400×400. Peripheral blood film
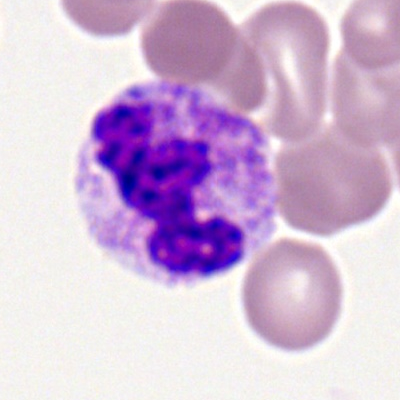 {"cell_type": "segmented neutrophil", "lineage": "myeloid"}